250 by 250 pixels. Bone marrow smear.
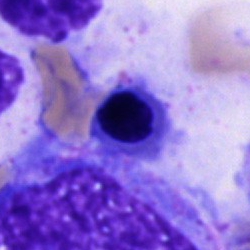

Q: What type of cell is this?
A: It is a nucleated red blood cell.